Cell of interest centered in the field · MGG-stained · bone marrow smear.
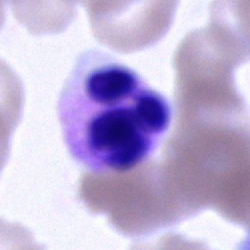

Morphology consistent with a polymorphonuclear neutrophil.